Bone marrow smear. 250×250 — 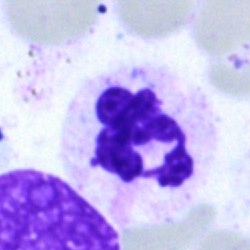 Showing a neutrophil (segmented).